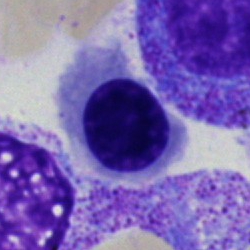

Classification = nucleated red blood cell.